Field centered on one cell. Bone marrow aspirate smear
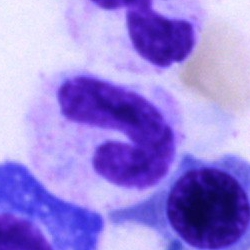 A neutrophil (band).